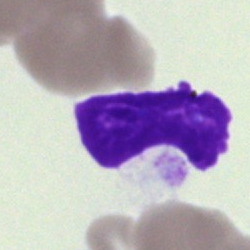An artifact on a bone marrow smear.